Bone marrow aspirate smear · brightfield microscopy, 40× oil immersion
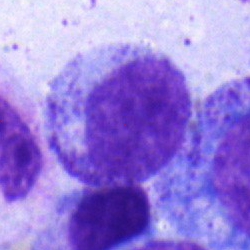 A myelocyte.